Peripheral blood smear — 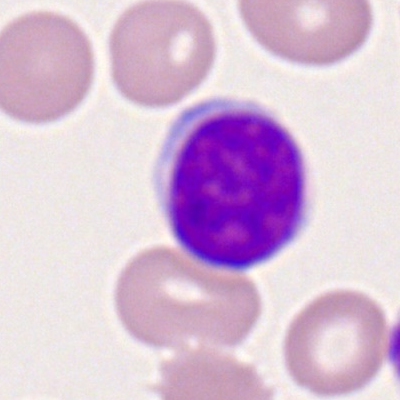 Morphology — typical lymphocyte.